Bone marrow smear; brightfield microscopy, 40× oil immersion:
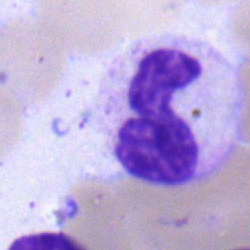
Neutrophil (segmented).